Bone marrow aspirate smear.
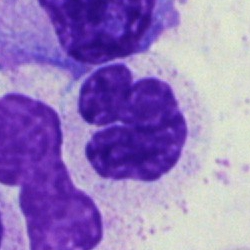

The cell type is neutrophil (segmented).